Bone marrow aspirate smear.
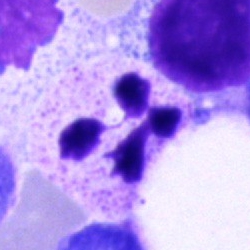Showing a polymorphonuclear neutrophil.